Bone marrow aspirate smear
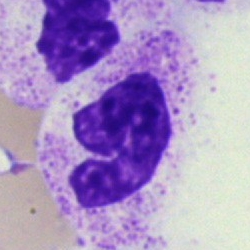Classification — polymorphonuclear neutrophil.